Bone marrow smear — 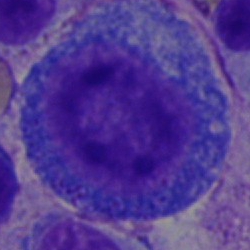 This is a promyelocyte.